Peripheral blood film. May-Grünwald-Giemsa-stained. Image size 360×363: 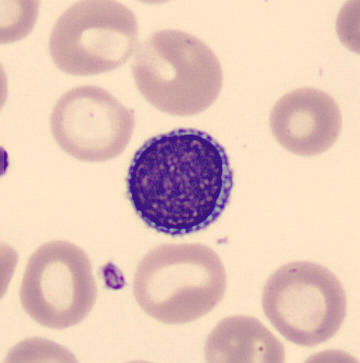Cell — lymphocyte.